Peripheral blood film · image size 400×400: 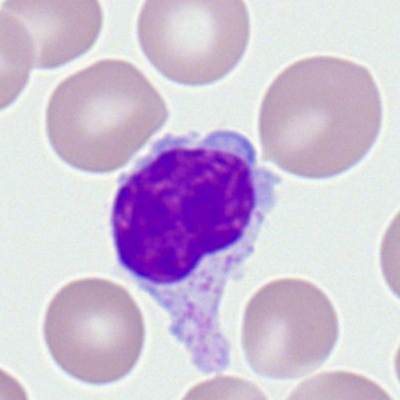
Specimen: peripheral blood smear.
Cell type: typical lymphocyte.
Lineage: lymphoid.